40× objective, oil immersion · bone marrow aspirate smear · Pappenheim-stained.
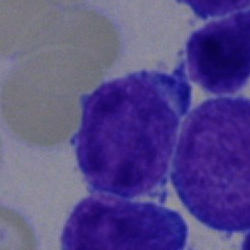
Morphological class = blast.